360 by 363 pixels; May Grünwald-Giemsa stain; peripheral blood film: 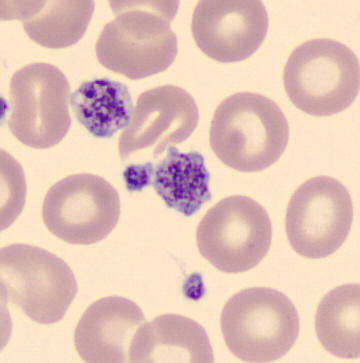
Specimen: peripheral blood smear.
Classification: platelet.